Bone marrow aspirate smear
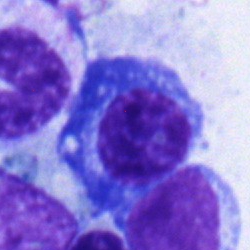

A plasma cell.